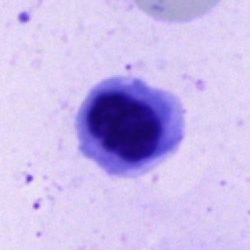Q: What type of cell is this?
A: It is a nucleated red cell.